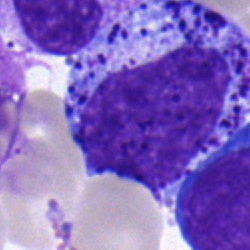 Classification — myelocyte.